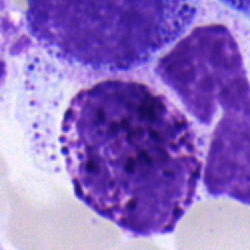
Morphology consistent with a basophilic granulocyte.